Bone marrow smear
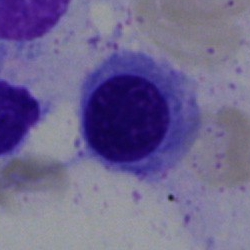 Cell at the center identified as a normoblast.